Bone marrow aspirate smear · 40× oil immersion
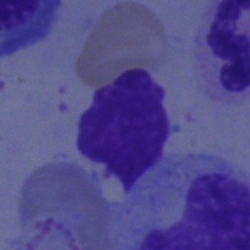Morphology — artefact.